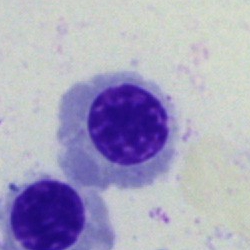
Q: What cell is this?
A: An erythroblast.